Peripheral blood film: 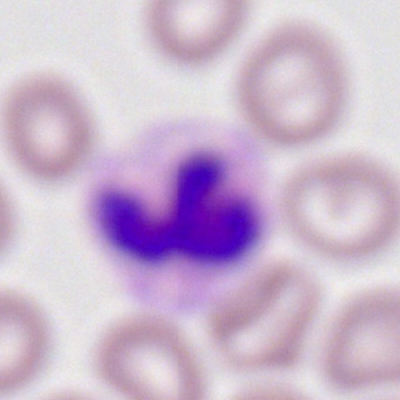

Morphology → polymorphonuclear neutrophil.